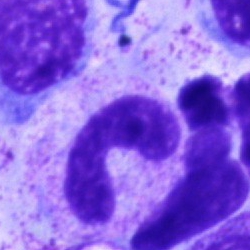 A neutrophil (band) on a bone marrow smear.